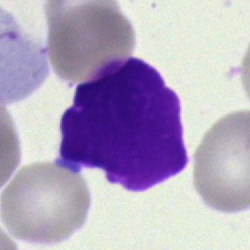
Cell — artefact.